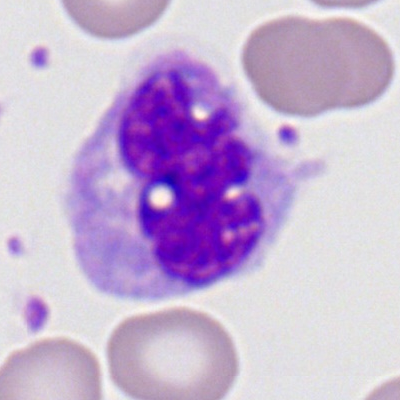Q: What cell is this?
A: Monocyte.